Brightfield microscopy, 40× oil immersion. Bone marrow aspirate smear:
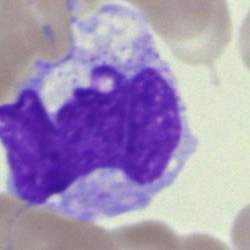Classification — monocyte.